Bone marrow smear.
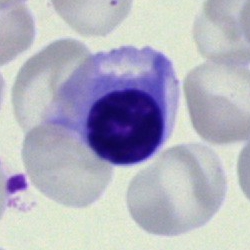
Specimen: bone marrow smear.
Cell: nucleated red cell.
Lineage: erythroid.